Bone marrow aspirate smear · 40× oil immersion · 250×250 px — 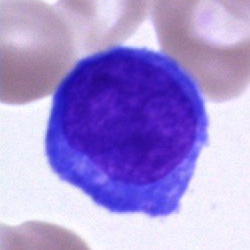Blast.